Bone marrow smear: 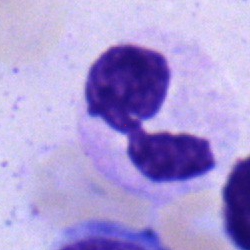
This is a polymorphonuclear neutrophil.